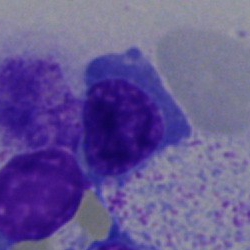Nucleated red blood cell.